Bone marrow aspirate smear. 250×250 — 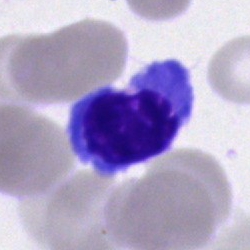Specimen: bone marrow aspirate smear.
Classification: erythroblast.